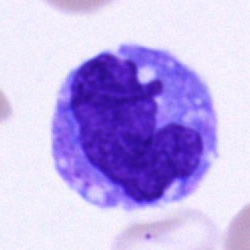Specimen: bone marrow smear.
Classification: monocyte.
Lineage: myeloid.